Brightfield, 40× oil-immersion objective; single-cell crop; bone marrow aspirate smear
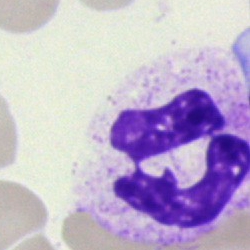
This is a neutrophil (segmented).